40× objective, oil immersion · bone marrow aspirate smear · Pappenheim-stained: 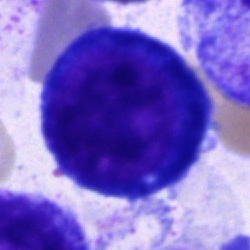 Cell: proerythroblast.